Bone marrow aspirate smear; cropped around one cell: 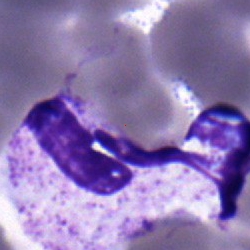 The cell is neutrophil (segmented).